Field centered on one cell. May-Grünwald-Giemsa/Pappenheim stain. Bone marrow aspirate smear:
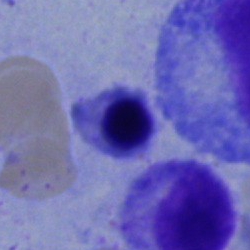
Classification: erythroblast.